Single-cell crop · bone marrow smear.
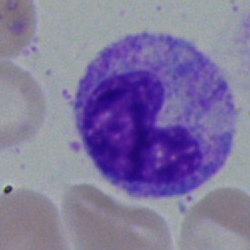
{"cell_type": "metamyelocyte"}